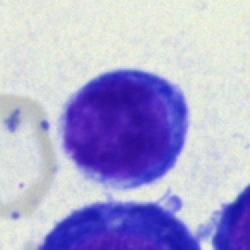 Classification = lymphocyte.